40× objective, oil immersion. Bone marrow aspirate smear. 250×250
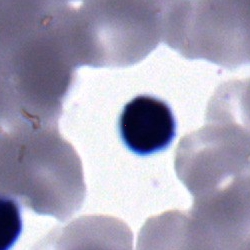

Morphological class = nucleated red cell.